40× objective, oil immersion. Bone marrow aspirate smear.
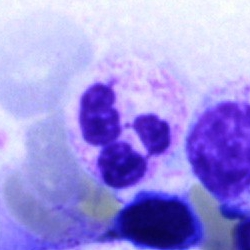
Neutrophil (segmented).